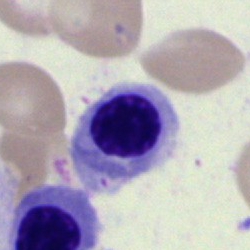Showing a nucleated red cell.